250×250 px. Brightfield microscopy, 40× oil immersion. Bone marrow smear: 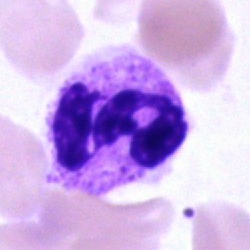 This is a segmented neutrophil.